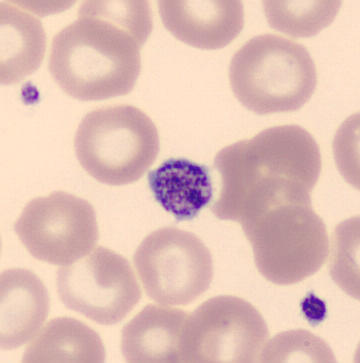Classification = thrombocyte. Peripheral blood smear.